Bone marrow aspirate smear · MGG-stained · 40× oil immersion:
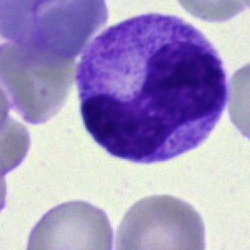

{"cell_type": "neutrophil (band)", "lineage": "myeloid"}